100× objective, oil immersion; peripheral blood film: 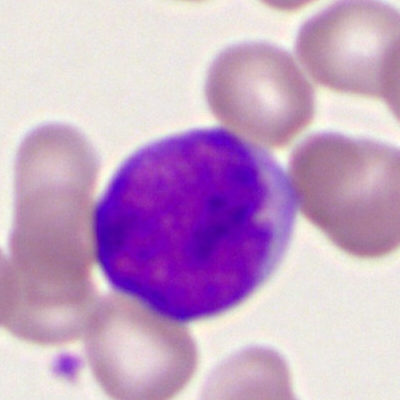The classification is myeloid blast.